Bone marrow smear
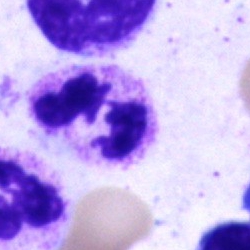Classification — neutrophil (segmented).